Bone marrow aspirate smear.
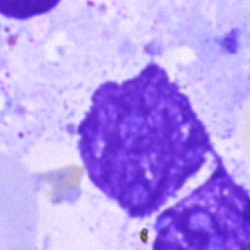

Cell type — artefact.